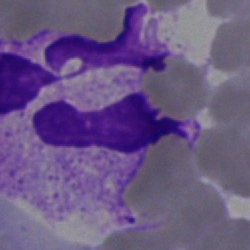Impression → neutrophil (segmented).